Peripheral blood smear · 400×400 px
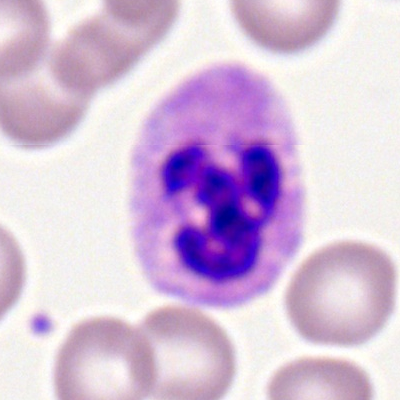

Impression — segmented neutrophil.